Peripheral blood smear: 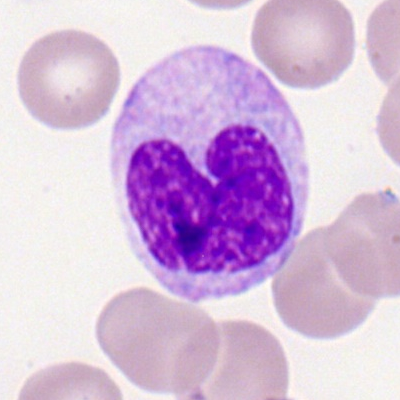

Cell type: monocyte.